100× objective, oil immersion · peripheral blood film:
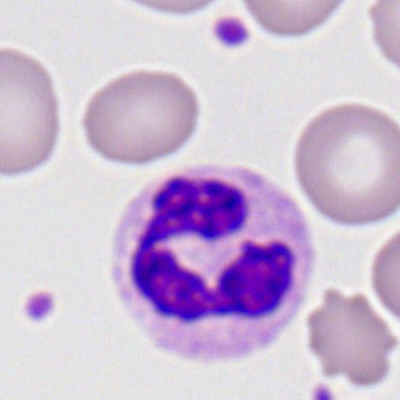

Impression — polymorphonuclear neutrophil.